Bone marrow aspirate smear — 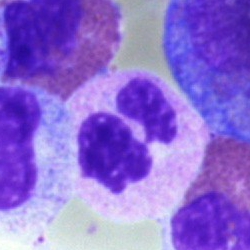Morphology — polymorphonuclear neutrophil.